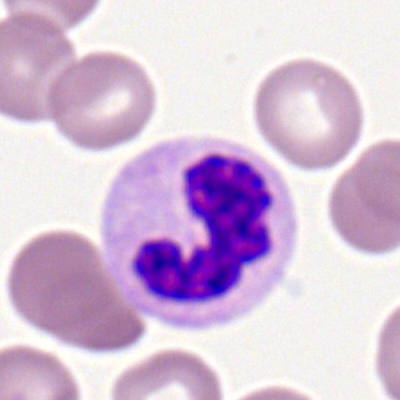Cell type = segmented neutrophil.